Cropped around one cell · Pappenheim-stained · bone marrow smear — 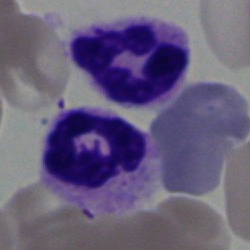

Morphology consistent with a segmented neutrophil.